Cell of interest centered in the field; 40× objective, oil immersion; bone marrow smear:
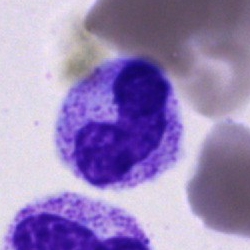

Cell at the center identified as a band-form neutrophil.